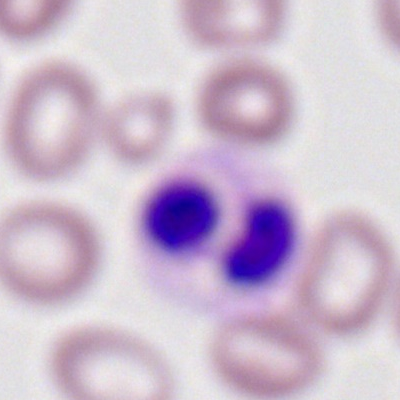Specimen: peripheral blood film.
Classification: segmented neutrophil.
Lineage: myeloid.